Image size 250×250. Cell of interest centered in the field. Bone marrow aspirate smear.
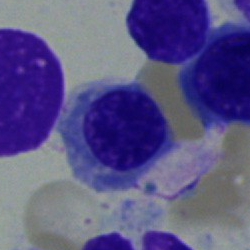This is a nucleated red blood cell.